Bone marrow aspirate smear:
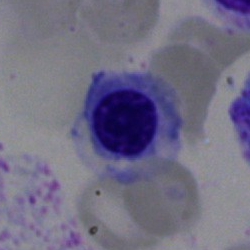The cell shown is a normoblast.